Peripheral blood smear. Romanowsky-type stain
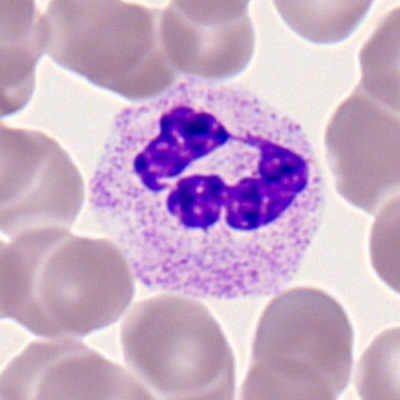 Classification — polymorphonuclear neutrophil.